Bone marrow aspirate smear.
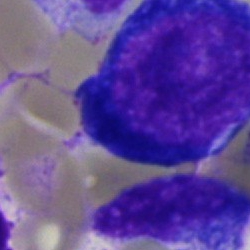Pronormoblast.